Brightfield, 40× oil-immersion objective · bone marrow smear — 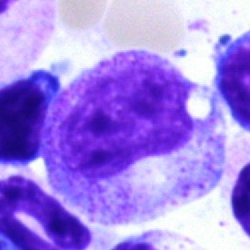 Impression → metamyelocyte.